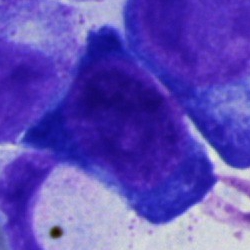Q: What cell is this?
A: A proerythroblast.